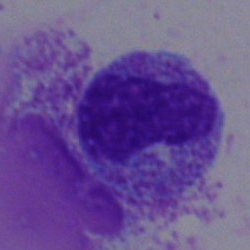
Cell at the center identified as a metamyelocyte.